Bone marrow smear: 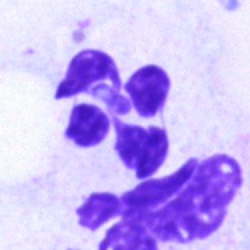The cell type is neutrophil (segmented).